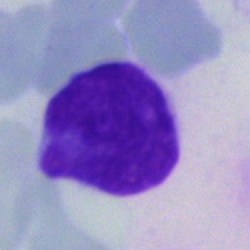Specimen: bone marrow smear.
Morphological class: blast cell.